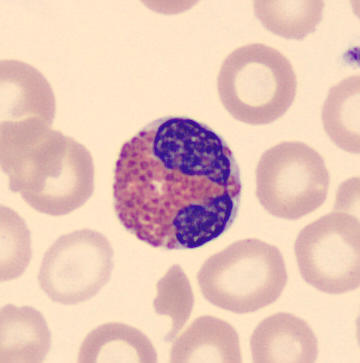Morphology → eosinophilic granulocyte.
Acquisition: Peripheral blood film.